Brightfield, 40× oil-immersion objective; 250×250 px; bone marrow aspirate smear
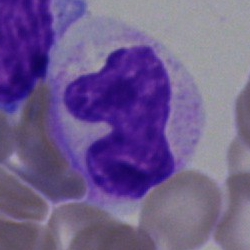
A stab cell.